Peripheral blood film
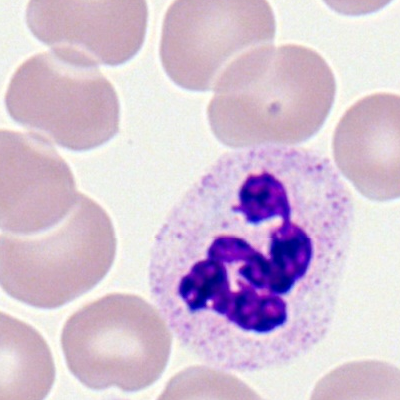{"cell_type": "polymorphonuclear neutrophil"}